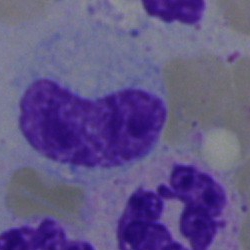

This is a band neutrophil.